Bone marrow aspirate smear:
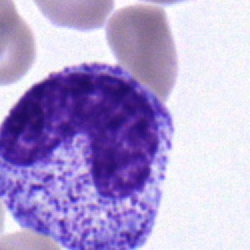
Morphological class = band neutrophil.